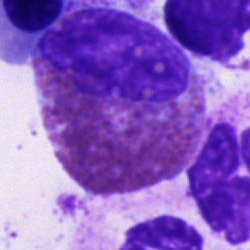

The classification is eosinophilic granulocyte.